Bone marrow smear — 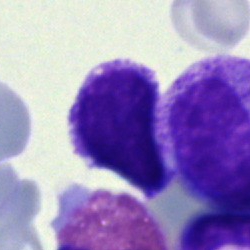
Morphology → artefact.